Bone marrow smear — 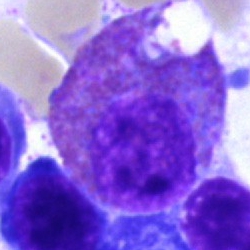 Specimen: bone marrow smear.
Cell: eosinophilic granulocyte.